Single-cell crop; bone marrow smear; brightfield microscopy, 40× oil immersion:
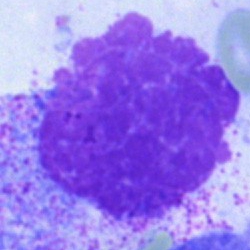

Q: What is shown here?
A: It is an artifact.